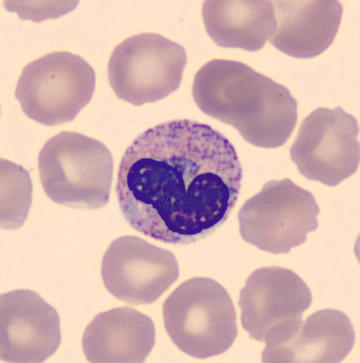 Impression — band-form neutrophil.

Peripheral blood film. Single-cell crop.